Brightfield microscopy, 40× oil immersion · bone marrow smear.
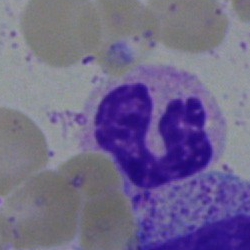Specimen: bone marrow aspirate smear.
Cell: neutrophil (segmented).
Lineage: myeloid.